Bone marrow smear: 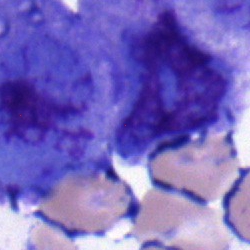 Blast cell.